Brightfield, 40× oil-immersion objective · bone marrow smear · field centered on one cell — 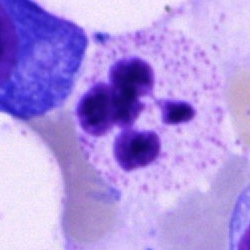
Q: What type of cell is this?
A: This is a segmented neutrophil.